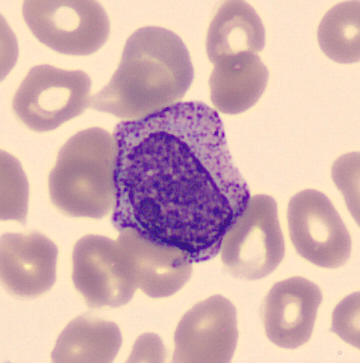Q: Identify the cell.
A: Myelocyte.